Bone marrow aspirate smear:
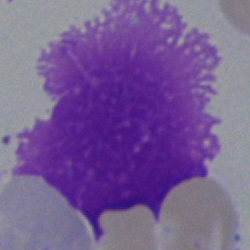

An artefact.